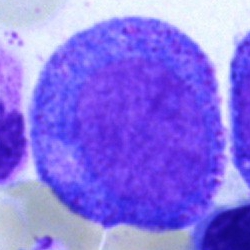{"cell_type": "promyelocyte"}